Bone marrow smear. 250×250. Brightfield, 40× oil-immersion objective:
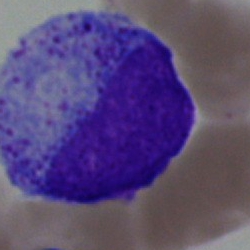
The classification is myelocyte.